Bone marrow aspirate smear.
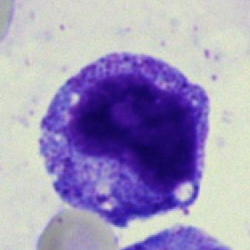
Specimen: bone marrow smear.
Cell: progranulocyte.